Bone marrow smear · Pappenheim-stained.
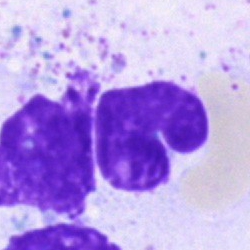 The cell type is artifact.